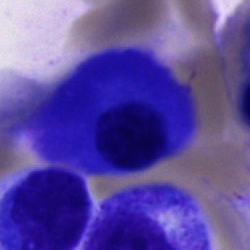

Cell type — plasmacyte.